Bone marrow smear — 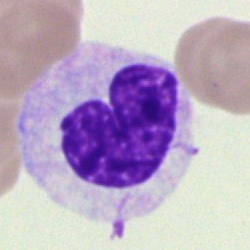
Showing a stab cell.